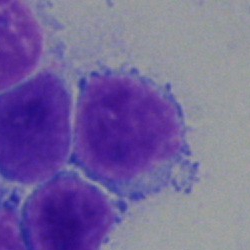

Specimen: bone marrow aspirate smear.
Morphological class: lymphocyte.
Lineage: lymphoid.